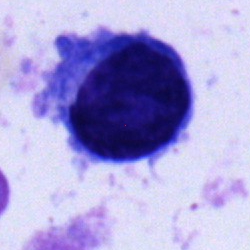
Morphology consistent with a plasmacyte.